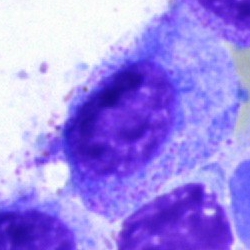

Morphology → promyelocyte.